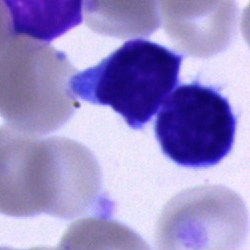 Bone marrow smear showing a lymphocyte.